250×250; bone marrow smear; brightfield microscopy, 40× oil immersion: 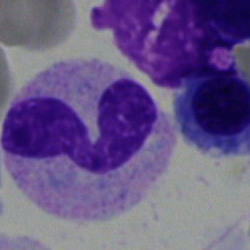

The cell type is segmented neutrophil.